Bone marrow aspirate smear
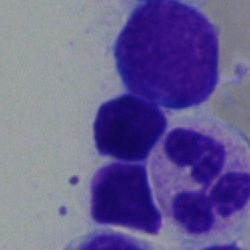

Cell at the center identified as a polymorphonuclear neutrophil.